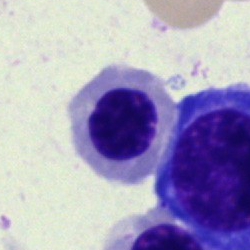

A nucleated red cell.